Bone marrow aspirate smear:
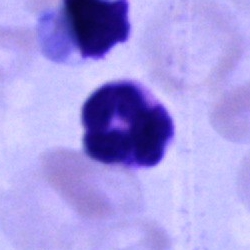
The cell is neutrophil (segmented).